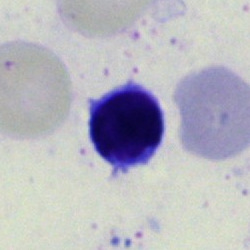

Q: What is shown here?
A: Artefact.